Bone marrow aspirate smear:
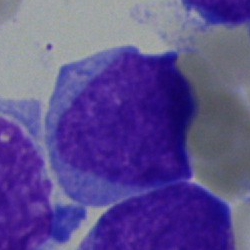 Cell = blast cell.